Bone marrow smear
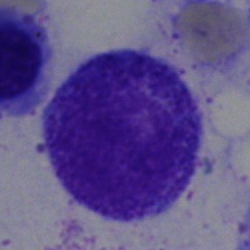The cell type is promyelocyte.